Bone marrow aspirate smear; brightfield, 40× oil-immersion objective:
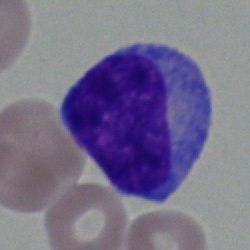 Morphological class — myelocyte.